Bone marrow smear · May-Grünwald-Giemsa stain:
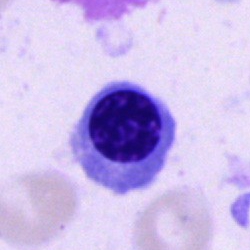This is an erythroblast.